Bone marrow aspirate smear · brightfield, 40× oil-immersion objective · field centered on one cell.
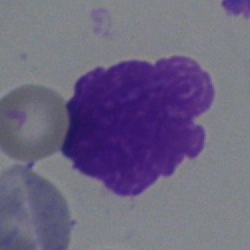

Q: What is shown here?
A: Artefact.